Bone marrow smear — 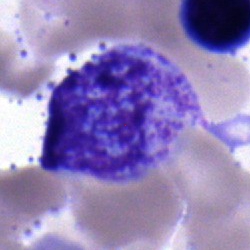

Cell at the center identified as a myelocyte.